Bone marrow smear.
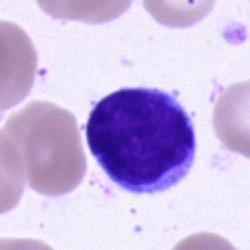Impression — lymphocyte.